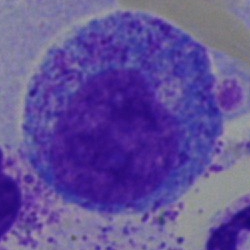 Bone marrow aspirate smear, cell at the center — progranulocyte.